Peripheral blood film
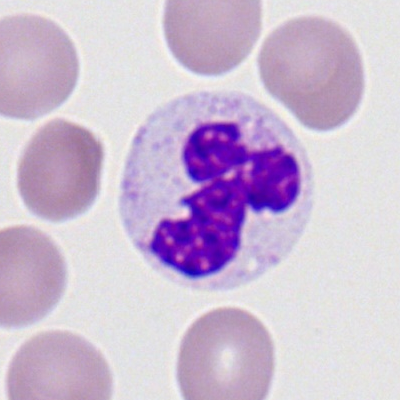 The classification is neutrophil (segmented).